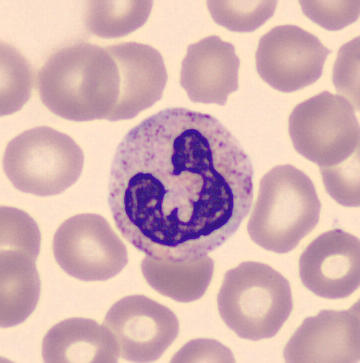 Acquisition: MGG-stained. 360×363 px. Peripheral blood film.

Identified as a neutrophil (segmented).